Bone marrow aspirate smear: 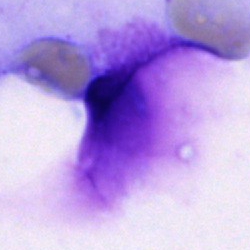
Cell type = artifact.